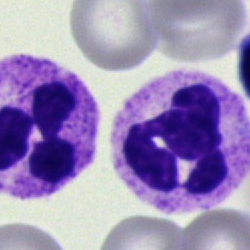 Cell at the center identified as a segmented neutrophil.